Pappenheim-stained; bone marrow aspirate smear — 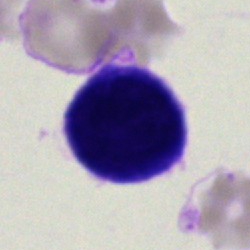 Showing a lymphocyte.